Cropped around one cell · bone marrow aspirate smear · May-Grünwald-Giemsa stain — 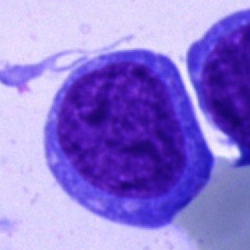

A blast cell.